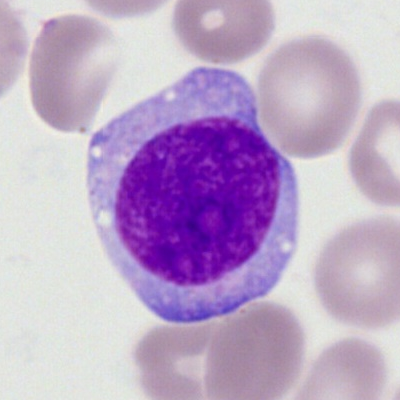

Peripheral blood smear showing a myeloid blast.